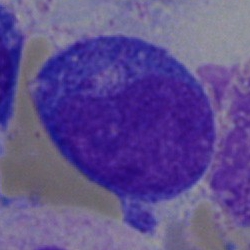
Showing a promyelocyte.